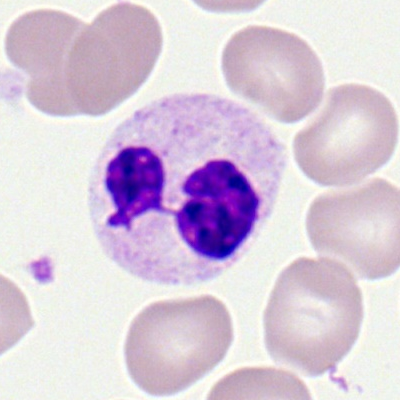{"cell_type": "polymorphonuclear neutrophil", "lineage": "myeloid"}